Bone marrow smear: 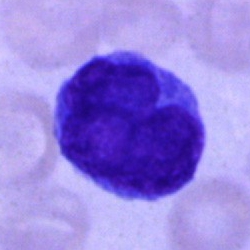Q: What is the morphological classification of this cell?
A: This is a blast cell.